Bone marrow aspirate smear: 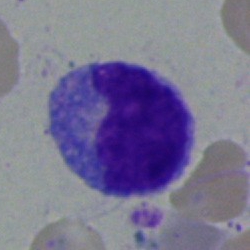 A monocyte.